250 by 250 pixels. Bone marrow aspirate smear
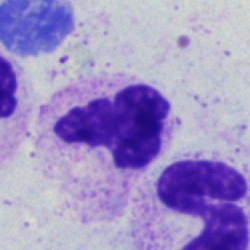 Morphology consistent with a neutrophil (segmented).